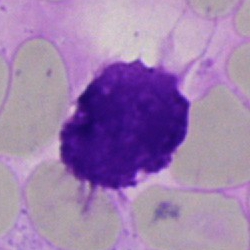Cell — artifact.